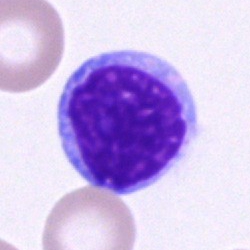 Cell type: lymphocyte.